Bone marrow aspirate smear; MGG-stained.
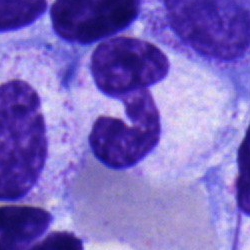 Impression — polymorphonuclear neutrophil.